Bone marrow aspirate smear — 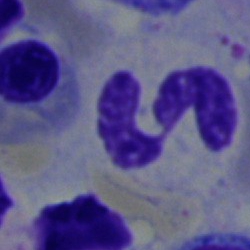

Q: What type of cell is this?
A: This is a neutrophil (segmented).